Bone marrow aspirate smear.
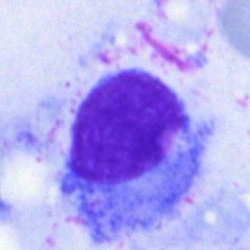Morphology — hairy cell.